Bone marrow smear.
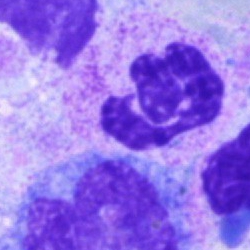 This is a segmented neutrophil.